Single-cell crop · peripheral blood smear: 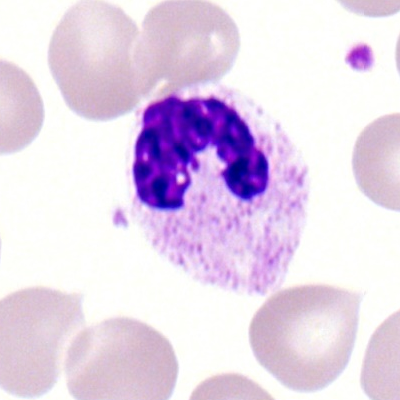
Cell type = polymorphonuclear neutrophil.